Peripheral blood smear · 360 by 363 pixels:
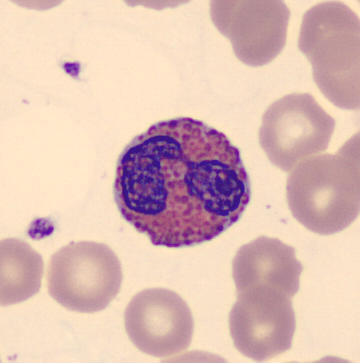 The cell is eosinophil.